Bone marrow smear · May-Grünwald-Giemsa/Pappenheim stain — 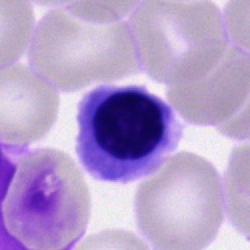Q: What type of cell is this?
A: It is a normoblast.